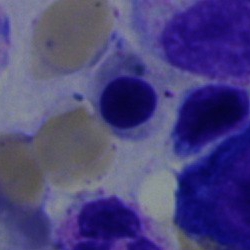

Morphology — nucleated red blood cell.